Bone marrow smear; May-Grünwald-Giemsa/Pappenheim stain — 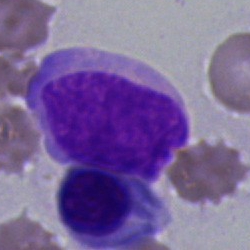 Morphology — blast.